Bone marrow smear
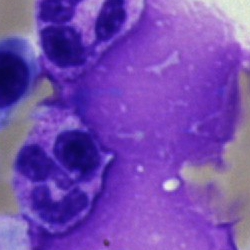The cell is artefact.